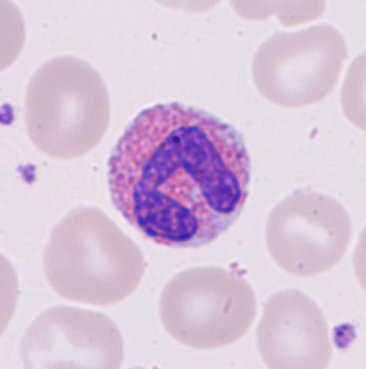
Image: CellaVision DM96 · peripheral blood film.
Eosinophilic granulocyte.